Bone marrow smear
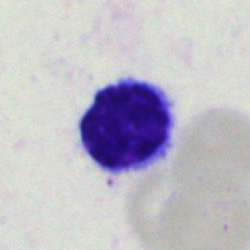

The morphological class is lymphocyte.